May-Grünwald-Giemsa stain; bone marrow aspirate smear; 250 by 250 pixels
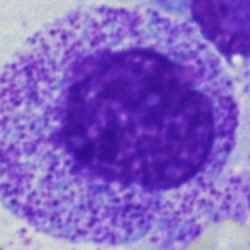 Impression — progranulocyte.